Bone marrow aspirate smear
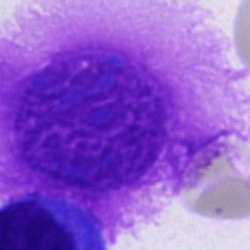
Morphological class = artifact.